Bone marrow aspirate smear.
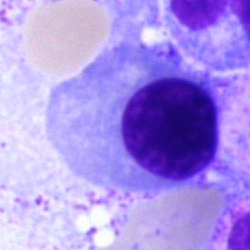Q: What type of cell is this?
A: Nucleated red cell.